Cropped around one cell; bone marrow aspirate smear:
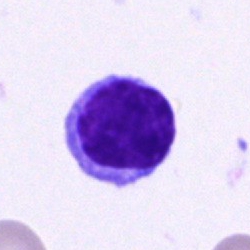
Specimen: bone marrow aspirate smear.
Classification: lymphocyte.